Bone marrow smear:
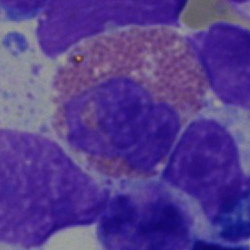

Showing an eosinophilic granulocyte.